Bone marrow aspirate smear; image size 250×250.
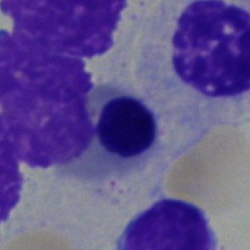 This is a nucleated red blood cell.